Peripheral blood smear: 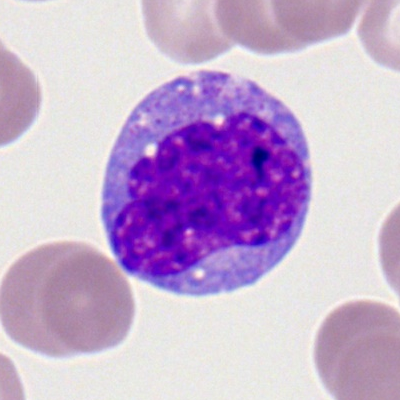 Cell type = monocyte.